Bone marrow smear:
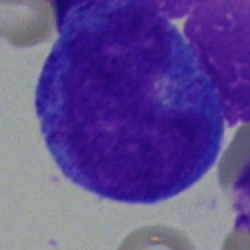
This is a progranulocyte.